Peripheral blood smear. Romanowsky stain
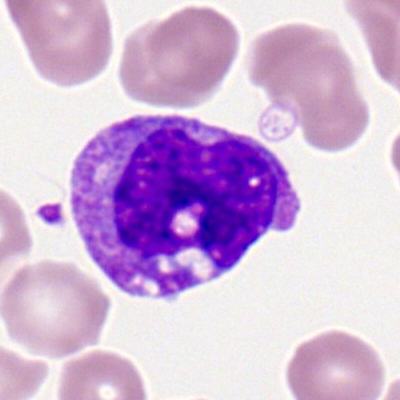The classification is monocyte.